Bone marrow smear.
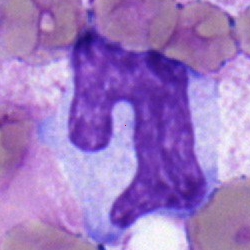Impression — monocyte.